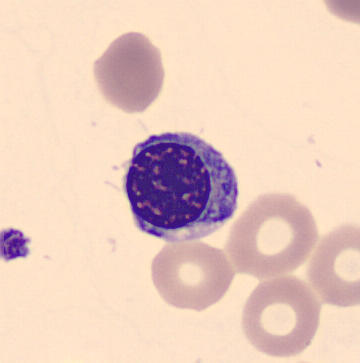Specimen: peripheral blood film.
Morphological class: erythroblast.
Lineage: erythroid.